Bone marrow aspirate smear. Pappenheim-stained. Image size 250×250
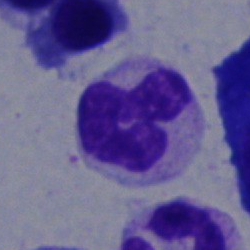The cell shown is a neutrophil (segmented).